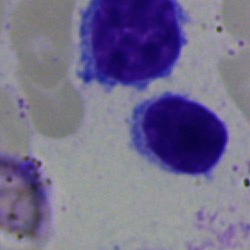 The cell is lymphocyte.